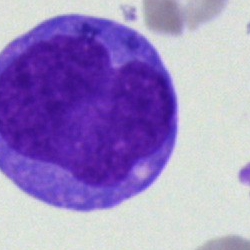
Bone marrow aspirate smear, cell at the center — blast cell.